Bone marrow aspirate smear:
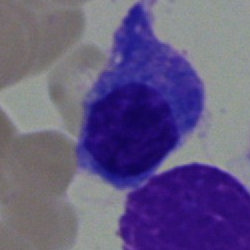
Classification = plasmacyte.